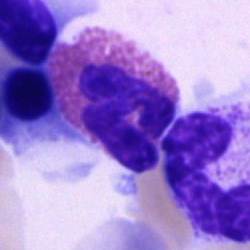

The classification is eosinophilic granulocyte.